Bone marrow smear · image size 250×250 · field centered on one cell: 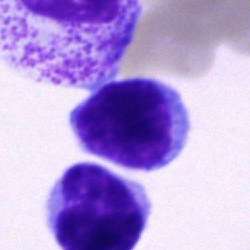

Specimen: bone marrow aspirate smear.
Classification: lymphocyte.
Lineage: lymphoid.